Bone marrow aspirate smear · May-Grünwald-Giemsa stain · brightfield microscopy, 40× oil immersion
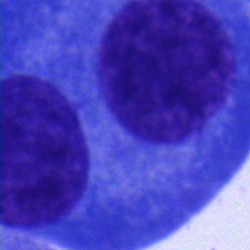{"cell_type": "plasma cell"}